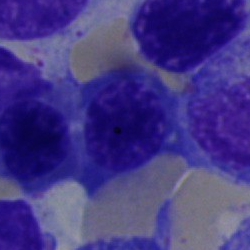

Q: What is shown here?
A: A nucleated red cell.